May-Grünwald-Giemsa/Pappenheim stain · bone marrow aspirate smear — 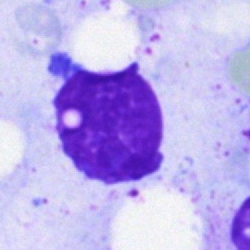
Artifact.